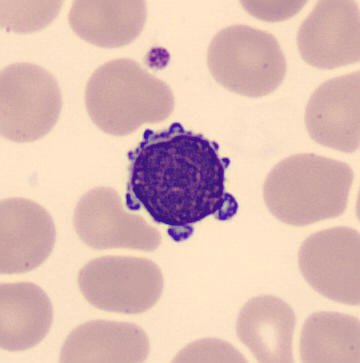Specimen: peripheral blood film.
Classification: lymphocyte.
Lineage: lymphoid.
Acquisition: MGG stain. Single-cell crop.